Bone marrow aspirate smear — 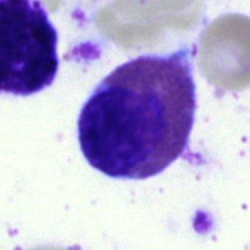 This is an eosinophil.